Bone marrow smear — 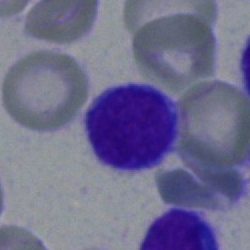

Q: What is the morphological classification of this cell?
A: This is a lymphocyte.